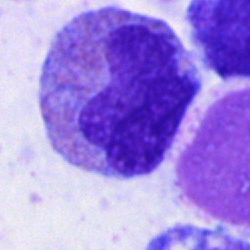Classification: eosinophilic granulocyte.